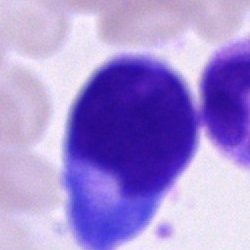

Unidentifiable cell.